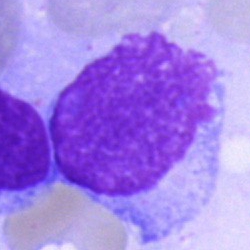

Specimen: bone marrow aspirate smear.
Morphological class: artifact.